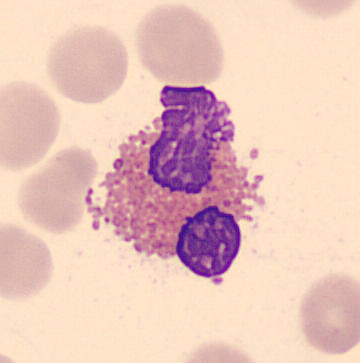 Single-cell crop from a peripheral blood smear: eosinophil.